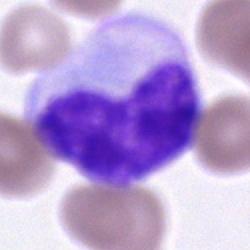

Single-cell crop from a bone marrow smear: metamyelocyte.